Bone marrow smear
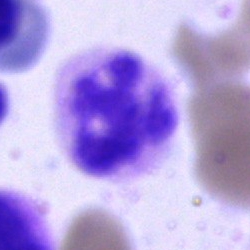

Q: Which cell type is shown here?
A: A polymorphonuclear neutrophil.